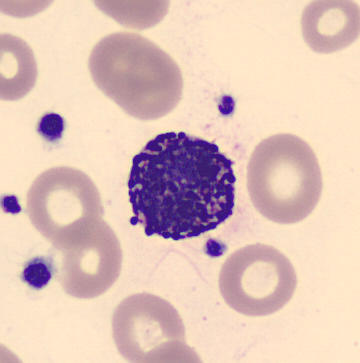
{"cell_type": "basophil", "lineage": "myeloid"}

Image: Peripheral blood smear.